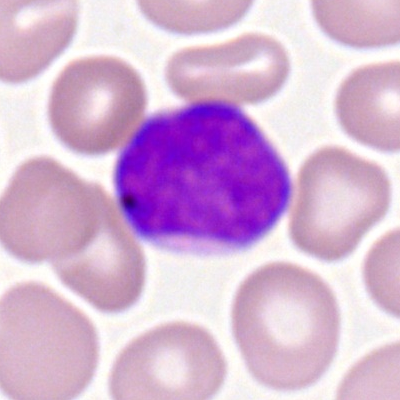
A myeloid blast.